400×400. Peripheral blood film:
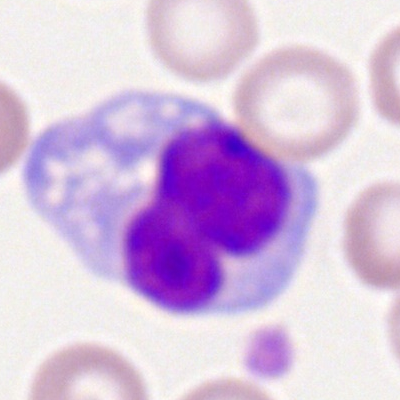
Morphological class — monocyte.